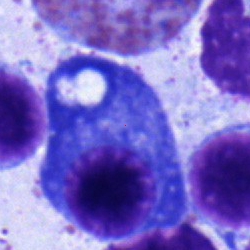

Morphological class: plasmacyte.